Single-cell crop. Bone marrow aspirate smear.
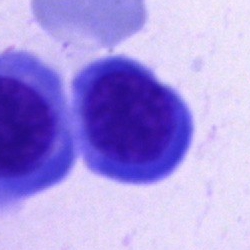Morphology consistent with an erythroblast.